Bone marrow smear
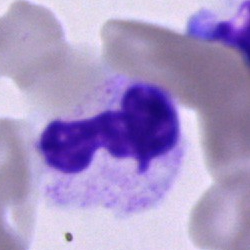 The cell type is neutrophil (segmented).